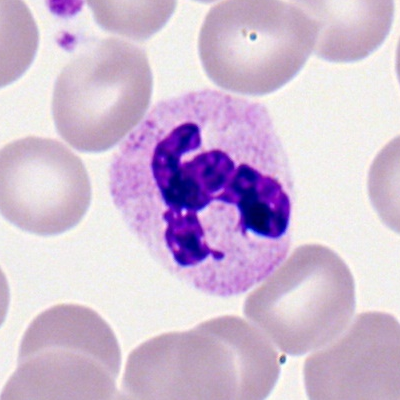
Cell type: polymorphonuclear neutrophil.